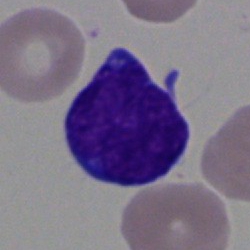
Q: Which cell type is shown here?
A: Blast.